250×250 px · bone marrow smear:
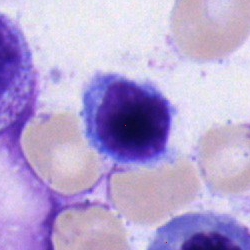

This is a lymphocyte.